Bone marrow smear — 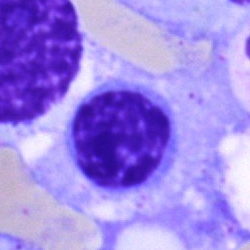
Specimen: bone marrow smear.
Cell type: lymphocyte.